Bone marrow smear · single-cell crop: 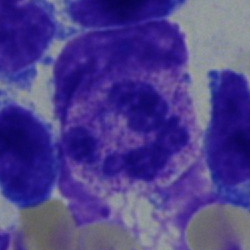Neutrophil (segmented).